250×250 · bone marrow smear · single-cell crop:
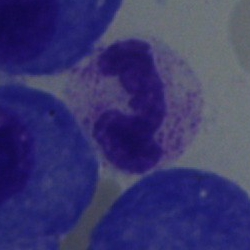 Showing a polymorphonuclear neutrophil.